Bone marrow aspirate smear — 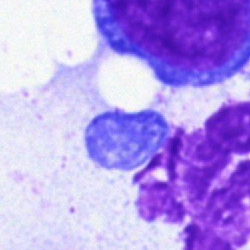
Specimen: bone marrow aspirate smear.
Classification: artefact.